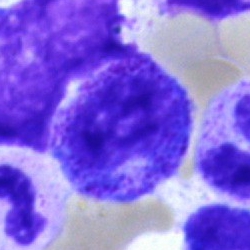
Classification — promyelocyte.